Image size 360×363; May-Grünwald-Giemsa-stained; peripheral blood smear: 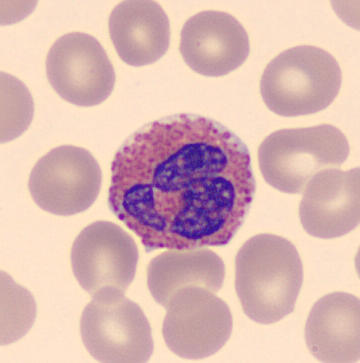
Specimen: peripheral blood smear.
Morphological class: eosinophil.
Lineage: myeloid.